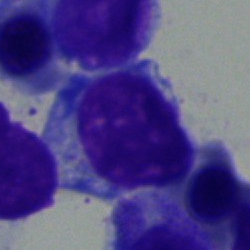
Morphology consistent with an erythroblast.